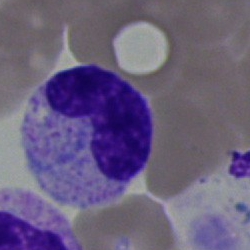Morphology — band-form neutrophil.